Bone marrow aspirate smear
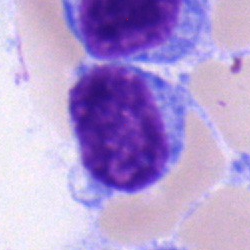
The morphological class is lymphocyte.